Bone marrow smear. Image size 250×250. Single-cell crop:
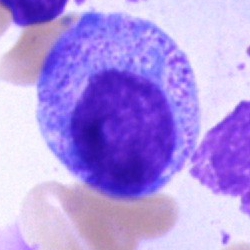
Promyelocyte.